Bone marrow smear:
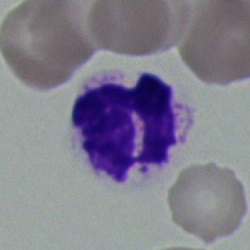 Cell = polymorphonuclear neutrophil.